Bone marrow aspirate smear:
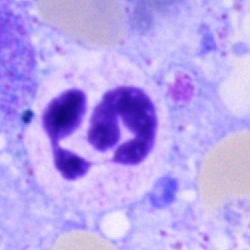 Cell at the center identified as a neutrophil (segmented).